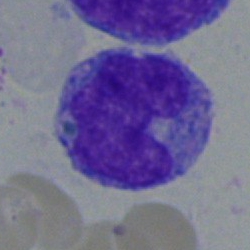This is a monocyte.